Bone marrow smear.
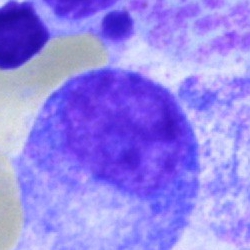

Q: What cell is this?
A: This is a promyelocyte.